Bone marrow smear
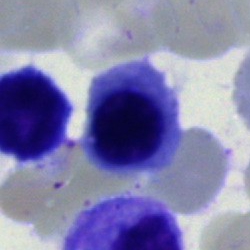Specimen: bone marrow aspirate smear.
Cell type: erythroblast.
Lineage: erythroid.